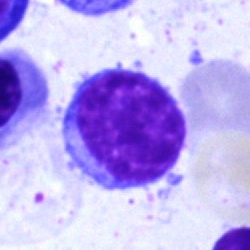 Morphological class = lymphocyte.